Bone marrow aspirate smear: 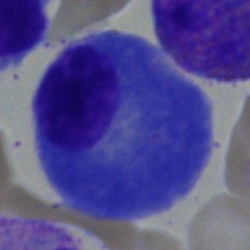

Showing a plasma cell.